MGG-stained · bone marrow aspirate smear:
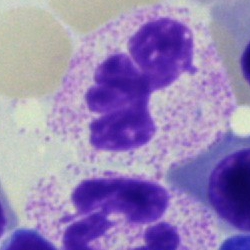{"cell_type": "segmented neutrophil"}